Bone marrow smear. 40× oil immersion. Image size 250×250: 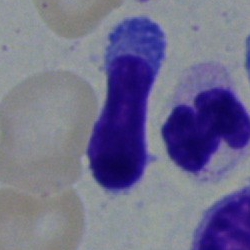

The classification is lymphocyte.